250 by 250 pixels. Bone marrow smear.
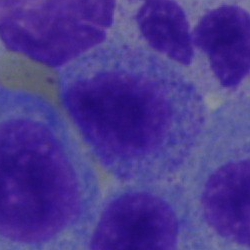

Cell = myelocyte.